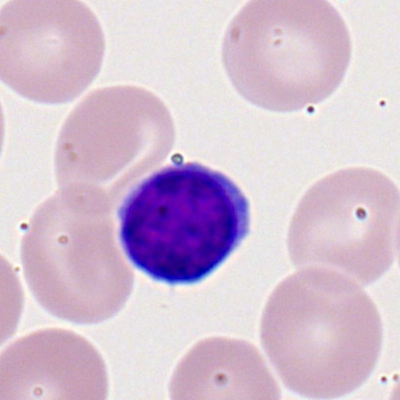A typical lymphocyte on a peripheral blood smear.